Bone marrow aspirate smear. Single-cell crop
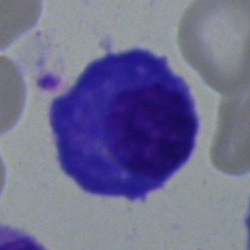Impression → plasmacyte.